Bone marrow aspirate smear — 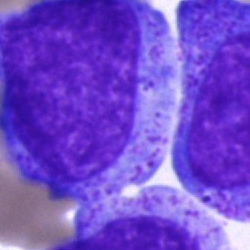 This is a promyelocyte.